Peripheral blood film
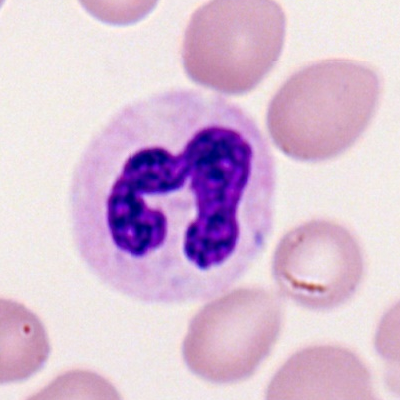

The cell type is neutrophil (segmented).